Bone marrow smear.
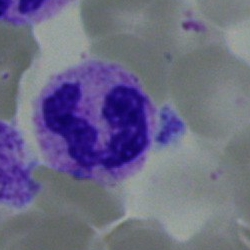
Q: What type of cell is this?
A: It is a neutrophil (segmented).